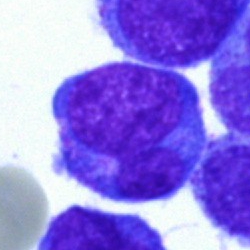 Classification — blast.